Bone marrow smear
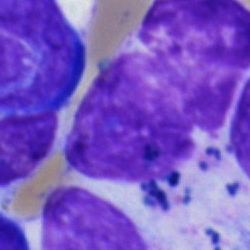

This is an artifact.